Peripheral blood smear. Single-cell crop:
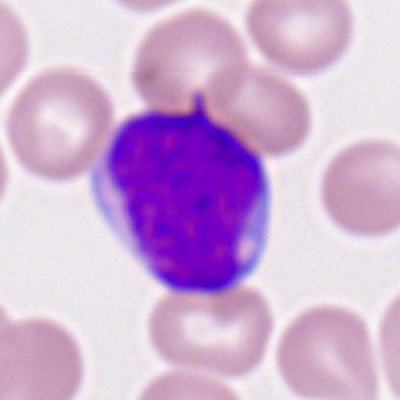
Q: Identify the cell.
A: A myeloid blast.